Bone marrow smear — 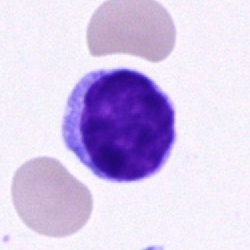 The morphological class is lymphocyte.